MGG-stained · 40× oil immersion · bone marrow aspirate smear — 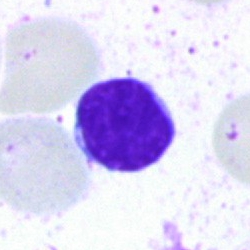

This is a lymphocyte.